Bone marrow aspirate smear — 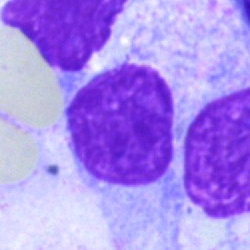Classification — artefact.